Field centered on one cell · peripheral blood film · MGG stain
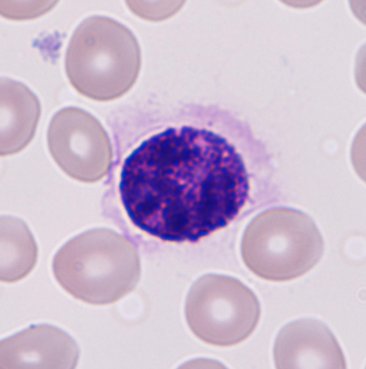 Specimen: peripheral blood smear.
Cell: basophil.